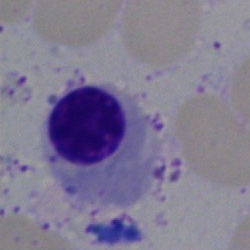
Q: Which cell type is shown here?
A: It is a normoblast.